Romanowsky-stained · cropped around one cell · peripheral blood smear:
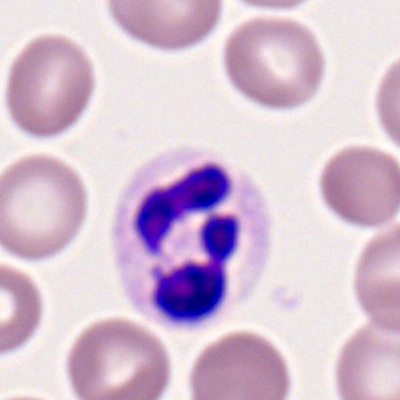
Morphology — neutrophil (segmented).